Peripheral blood smear.
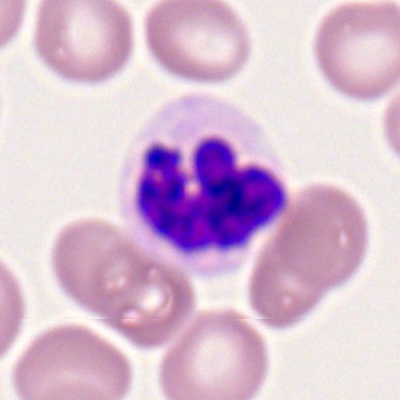 Specimen: peripheral blood smear.
Morphological class: neutrophil (segmented).
Lineage: myeloid.